Bone marrow aspirate smear · Pappenheim-stained
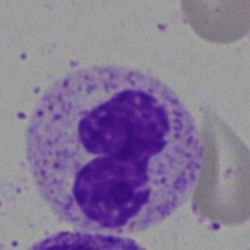
Classification: segmented neutrophil.